Bone marrow smear
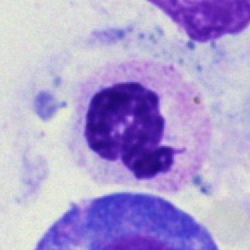Specimen: bone marrow smear.
Cell: polymorphonuclear neutrophil.
Lineage: myeloid.